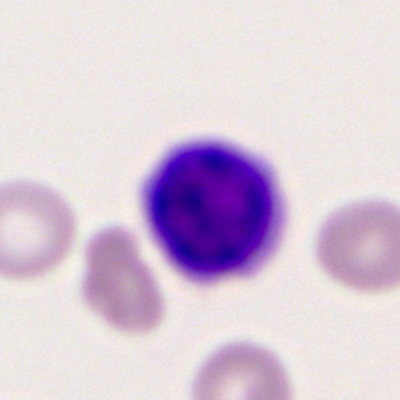Morphology → typical lymphocyte.